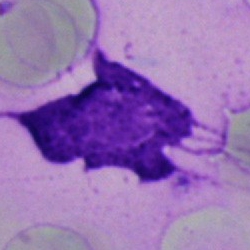

Classification = artifact.